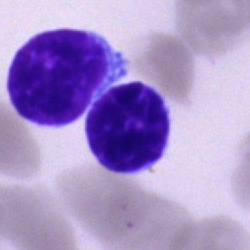

Specimen: bone marrow aspirate smear.
Cell: lymphocyte.